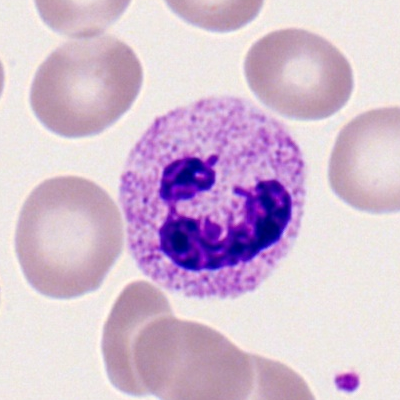
Q: What cell is this?
A: A neutrophil (segmented).